Bone marrow aspirate smear:
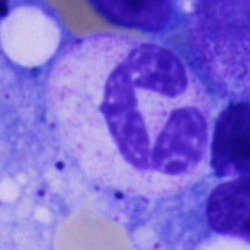 Segmented neutrophil.